May-Grünwald-Giemsa/Pappenheim stain · bone marrow smear
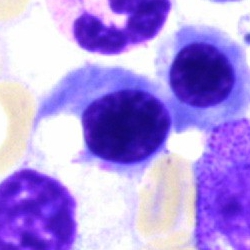
A nucleated red cell.